Bone marrow aspirate smear — 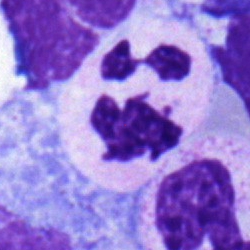

Q: What cell is this?
A: This is a polymorphonuclear neutrophil.